Bone marrow aspirate smear.
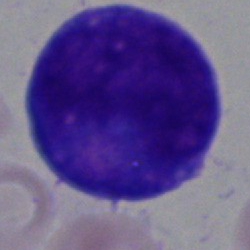

Q: What is the morphological classification of this cell?
A: Blast cell.